Bone marrow smear:
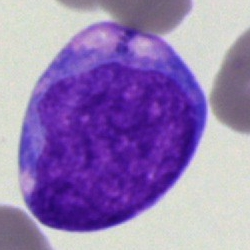

Blast.